May Grünwald-Giemsa stain · peripheral blood smear — 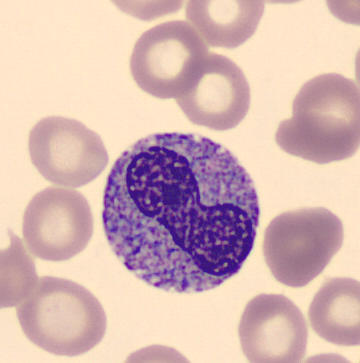
Impression → metamyelocyte.